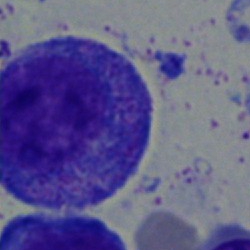 Impression — promyelocyte.